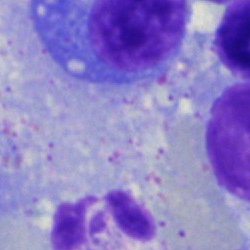

Q: What type of cell is this?
A: Neutrophil (segmented).